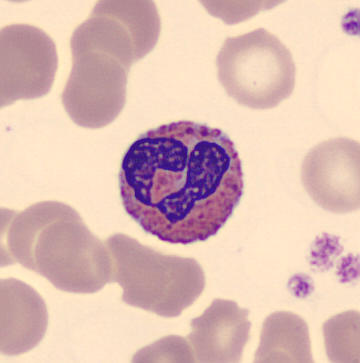

360×363 px · peripheral blood smear.
This is an eosinophil.